Bone marrow smear.
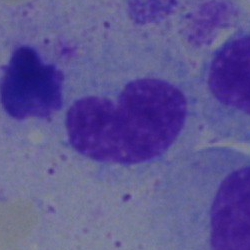
This is a metamyelocyte.